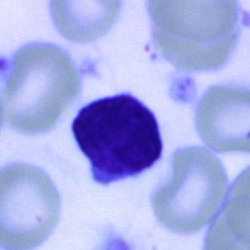

Showing a lymphocyte.